Bone marrow aspirate smear; Pappenheim-stained; brightfield microscopy, 40× oil immersion — 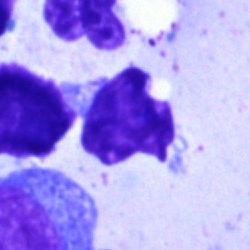

Cell at the center identified as an artefact.